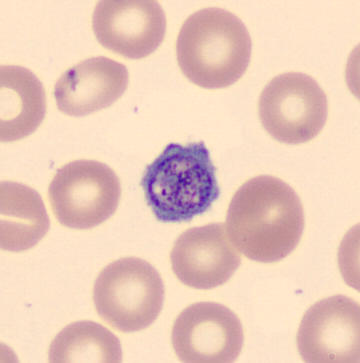{"cell_type": "platelet (thrombocyte)"}